Bone marrow smear. MGG-stained — 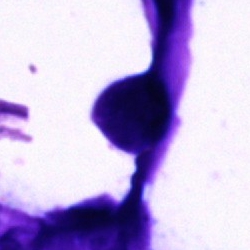
Impression → artifact.